Bone marrow smear. 40× oil immersion:
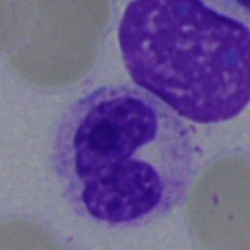

Cell type: neutrophil (band).